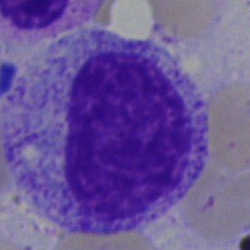 Q: What type of cell is this?
A: It is a myelocyte.